Bone marrow smear
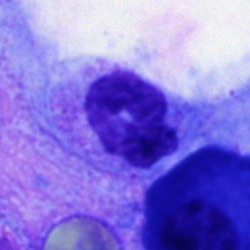Morphology → artefact.